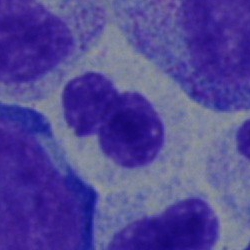Q: What is shown here?
A: A neutrophil (segmented).